Bone marrow smear · Pappenheim-stained — 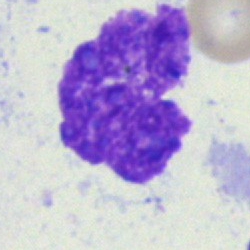Classification — artifact.